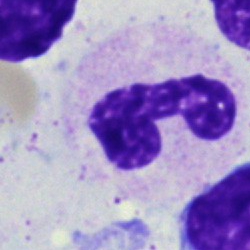A band neutrophil on a bone marrow smear.